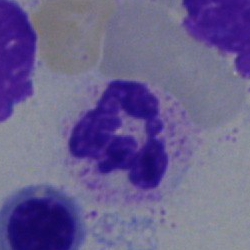
Q: What is shown here?
A: This is a polymorphonuclear neutrophil.